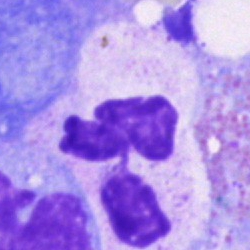 Morphology consistent with a segmented neutrophil.